Bone marrow smear.
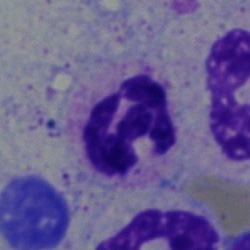

The cell shown is a polymorphonuclear neutrophil.